Field centered on one cell. Bone marrow aspirate smear: 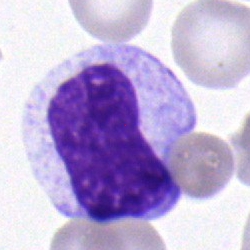
Q: What cell is this?
A: A metamyelocyte.